Single-cell crop. Bone marrow aspirate smear: 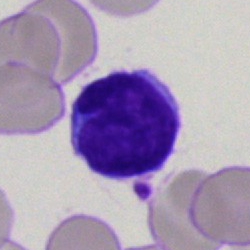Q: Which cell type is shown here?
A: A lymphocyte.